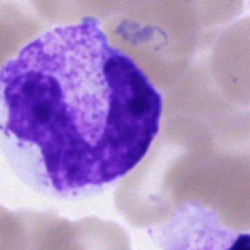

Specimen: bone marrow smear.
Classification: band-form neutrophil.